Bone marrow smear — 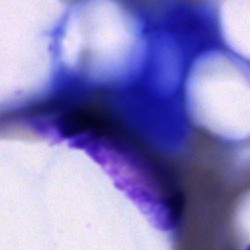
Q: What is shown here?
A: Artefact.